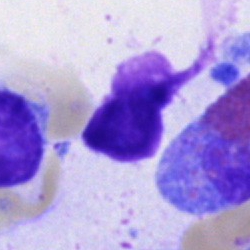

Specimen: bone marrow aspirate smear.
Cell type: unidentifiable cell.